Single-cell crop. Bone marrow aspirate smear. 40× objective, oil immersion
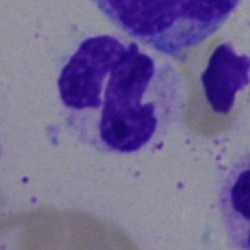

Q: Identify the cell.
A: Polymorphonuclear neutrophil.